40× objective, oil immersion; MGG-stained; bone marrow smear — 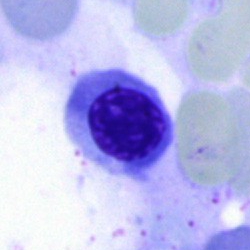

Showing a nucleated red blood cell.